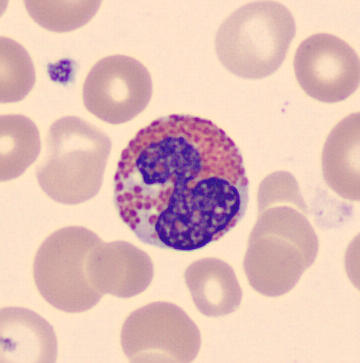
Peripheral blood smear · cell of interest centered in the field. Q: Which cell type is shown here?
A: An eosinophilic granulocyte.